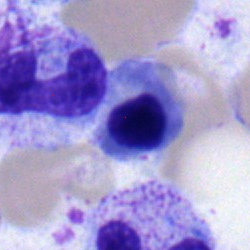

A nucleated red blood cell on a bone marrow smear.